Peripheral blood smear · Romanowsky stain · cropped around one cell:
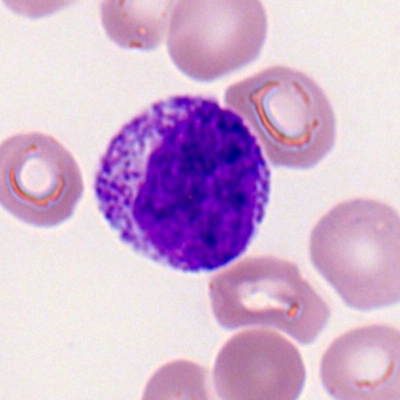{"cell_type": "progranulocyte", "lineage": "myeloid"}